Bone marrow smear · May-Grünwald-Giemsa stain · 40× oil immersion — 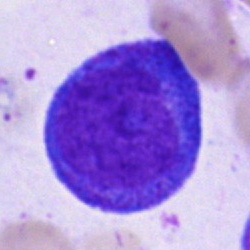
The cell shown is a promyelocyte.